Bone marrow aspirate smear · brightfield, 40× oil-immersion objective · cropped around one cell.
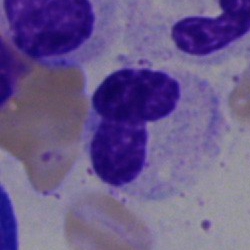
Specimen: bone marrow smear.
Cell: polymorphonuclear neutrophil.
Lineage: myeloid.